Bone marrow aspirate smear; image size 250×250.
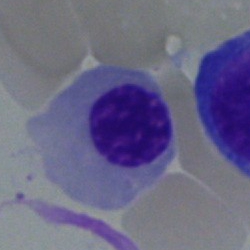Impression → nucleated red cell.